250 by 250 pixels · MGG-stained · bone marrow aspirate smear — 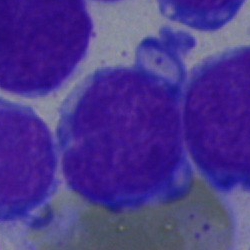

Morphology — blast.